Bone marrow aspirate smear:
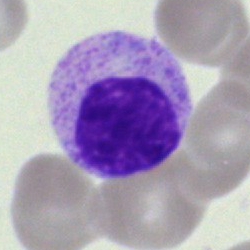{"cell_type": "myelocyte", "lineage": "myeloid"}